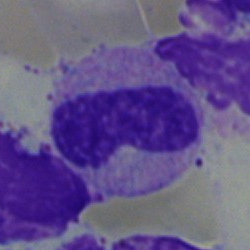 Classification — stab cell.